250×250 · Pappenheim-stained · bone marrow smear: 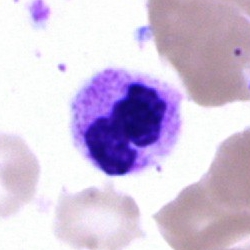 Classification = neutrophil (segmented).